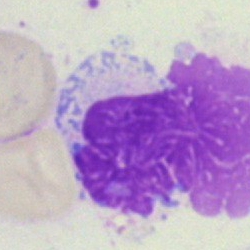
Impression — artifact.